40× oil immersion. Bone marrow smear. Cropped around one cell — 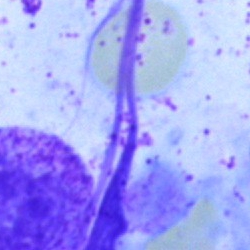Q: What is shown here?
A: An artifact.